Image size 250×250. Bone marrow aspirate smear: 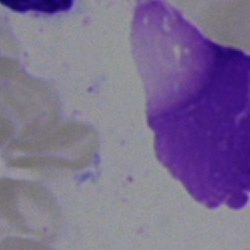
An artefact.